Bone marrow aspirate smear
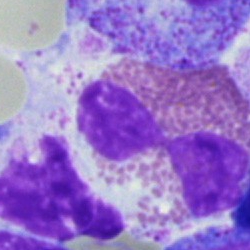
Impression — eosinophilic granulocyte.